Cropped around one cell · 250×250 px · bone marrow aspirate smear
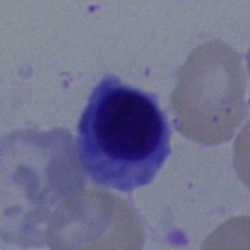 Impression — normoblast.